Bone marrow aspirate smear; field centered on one cell.
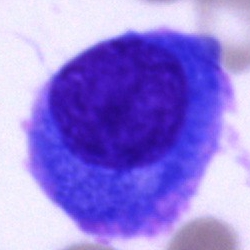 Q: Identify the cell.
A: A plasmacyte.